Peripheral blood film.
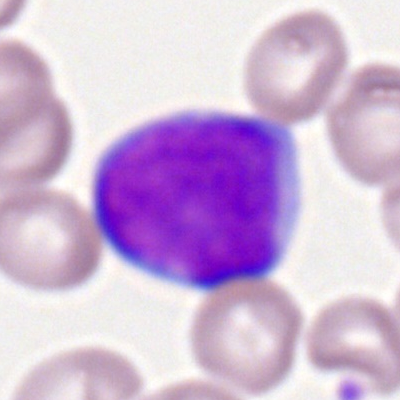
A myeloid blast.